Bone marrow aspirate smear.
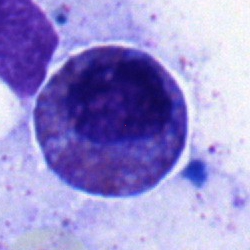 Cell — eosinophil.